40× objective, oil immersion. Bone marrow smear — 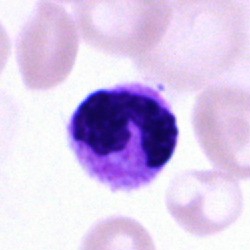
Morphology — polymorphonuclear neutrophil.